Bone marrow smear
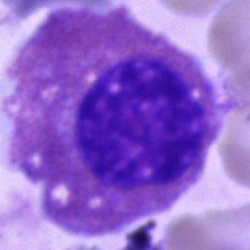 Q: What cell is this?
A: This is an eosinophil.